Field centered on one cell; bone marrow smear; May-Grünwald-Giemsa stain:
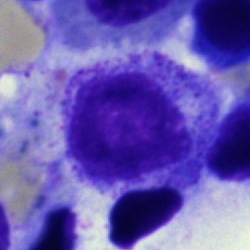

Cell at the center identified as a progranulocyte.